Bone marrow aspirate smear:
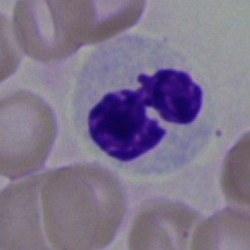
Q: What type of cell is this?
A: It is a neutrophil (segmented).